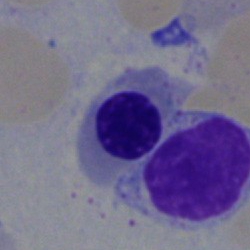

Nucleated red blood cell.